Bone marrow aspirate smear; May-Grünwald-Giemsa stain: 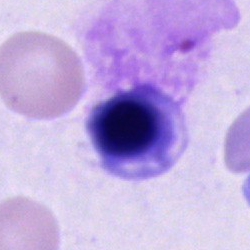This is a nucleated red blood cell.